Bone marrow smear
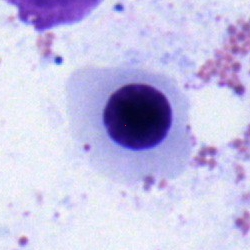
Cell — erythroblast.